Bone marrow smear; 250 by 250 pixels.
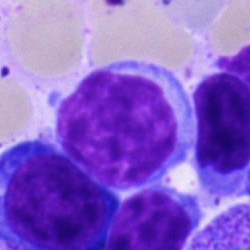

Cell at the center identified as a lymphocyte.